250×250; bone marrow aspirate smear:
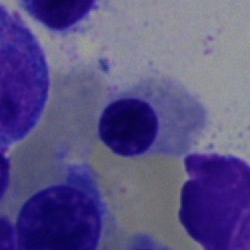
Specimen: bone marrow smear.
Morphological class: nucleated red cell.
Lineage: erythroid.